Bone marrow aspirate smear.
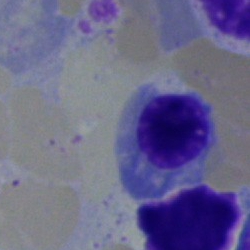
The classification is nucleated red blood cell.